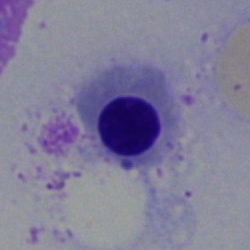Impression → normoblast.